Bone marrow aspirate smear:
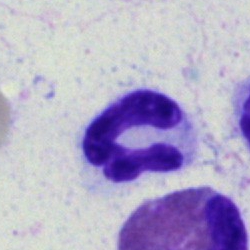

Impression — neutrophil (segmented).